Bone marrow aspirate smear:
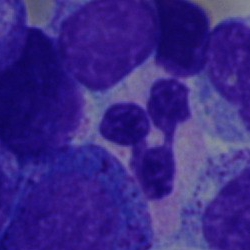 This is a segmented neutrophil.